Bone marrow aspirate smear: 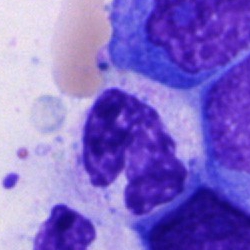 Morphology consistent with an unidentifiable cell.